Bone marrow aspirate smear: 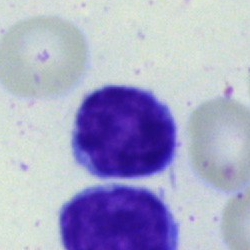
{"cell_type": "lymphocyte", "lineage": "lymphoid"}